Bone marrow smear.
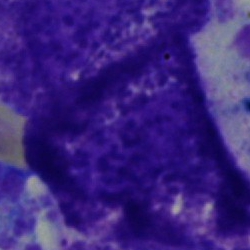
Showing an other cell type.